Bone marrow smear.
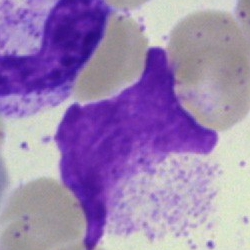Morphology consistent with an artefact.